Bone marrow aspirate smear: 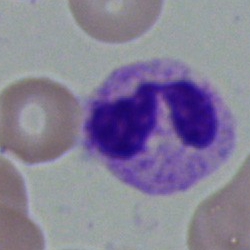
Morphology consistent with a polymorphonuclear neutrophil.